Bone marrow smear:
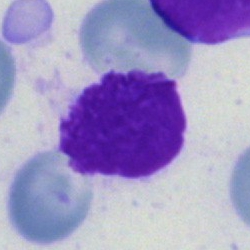 Q: What is shown here?
A: An artefact.